Bone marrow aspirate smear.
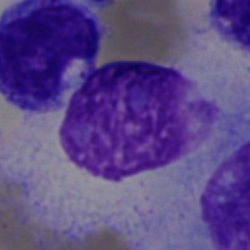 Cell type = artifact.